Bone marrow smear: 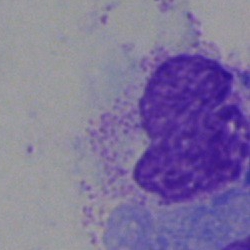 Showing an artifact.